Bone marrow aspirate smear.
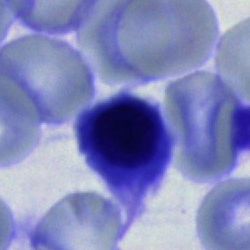 Showing an erythroblast.